Brightfield microscopy, 40× oil immersion; bone marrow aspirate smear
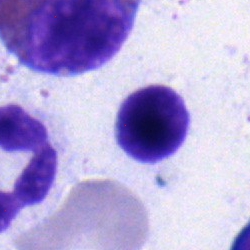
Morphology — lymphocyte.